Pappenheim-stained. Single-cell crop. Bone marrow aspirate smear.
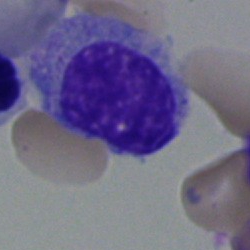 {"cell_type": "myelocyte", "lineage": "myeloid"}